Peripheral blood film; Romanowsky-type stain — 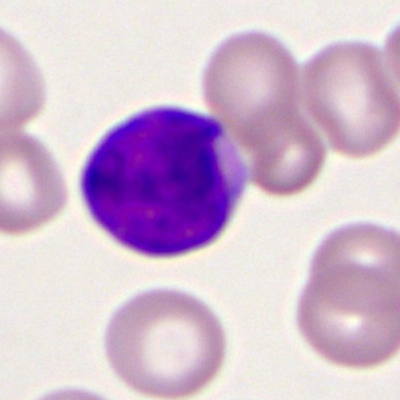

Specimen: peripheral blood film.
Classification: myeloblast.